Bone marrow aspirate smear: 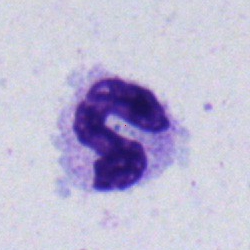 Morphology — neutrophil (segmented).